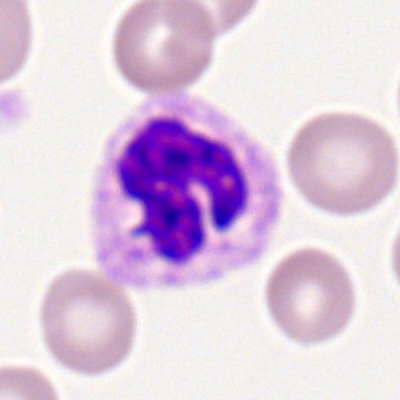 Classification = polymorphonuclear neutrophil.